Bone marrow aspirate smear — 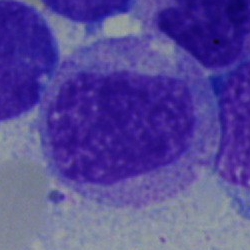 Specimen: bone marrow smear.
Cell: myelocyte.
Lineage: myeloid.